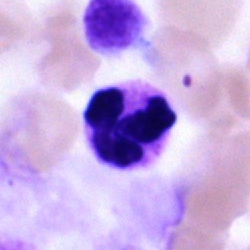Q: What is the morphological classification of this cell?
A: A neutrophil (segmented).